Peripheral blood smear — 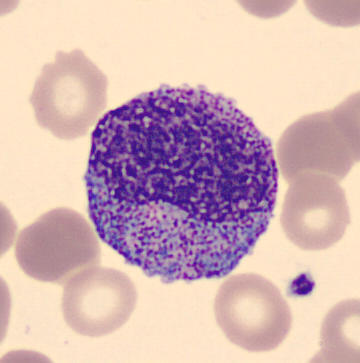Morphology consistent with a progranulocyte.